Bone marrow smear; May-Grünwald-Giemsa stain
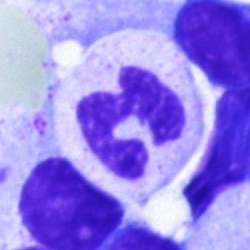 This is a polymorphonuclear neutrophil.